Peripheral blood film.
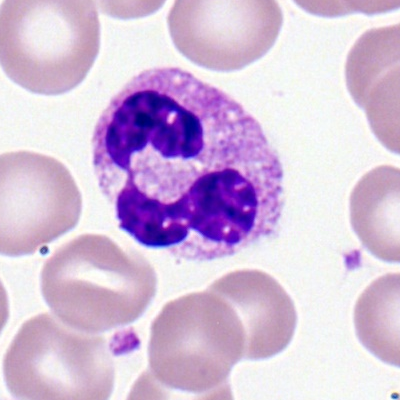

Cell type — polymorphonuclear neutrophil.